Bone marrow aspirate smear.
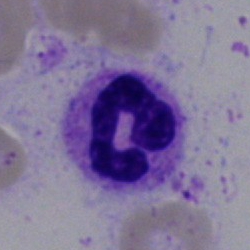

Showing a polymorphonuclear neutrophil.